Peripheral blood smear.
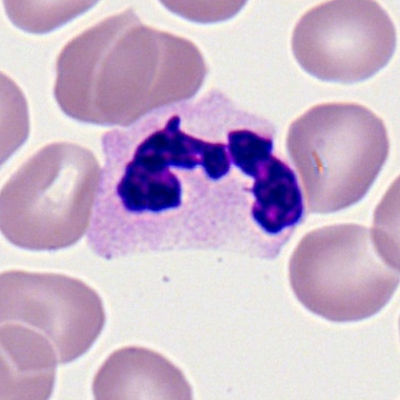The cell type is polymorphonuclear neutrophil.